Bone marrow smear — 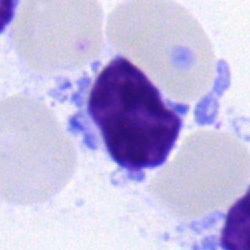

Classification: lymphocyte.